Bone marrow smear; image size 250×250
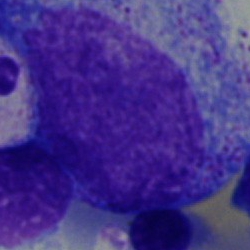

Q: Identify the cell.
A: A progranulocyte.